Single-cell crop; peripheral blood smear; image size 400×400
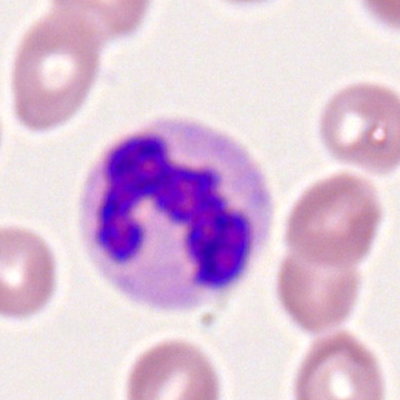

Cell: neutrophil (segmented).